Peripheral blood film: 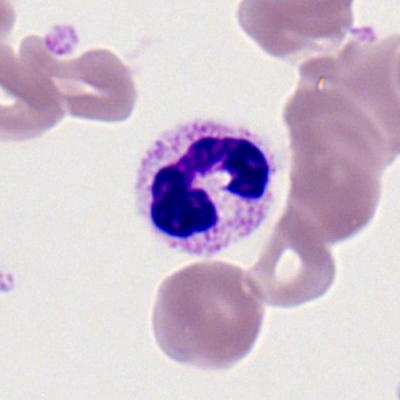

This is a segmented neutrophil.